Brightfield microscopy, 40× oil immersion · bone marrow smear · cell of interest centered in the field
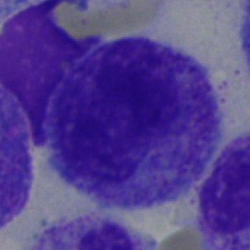The cell shown is a myelocyte.